Brightfield, 40× oil-immersion objective. Bone marrow smear:
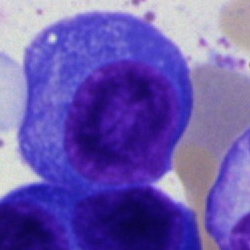

Q: What type of cell is this?
A: It is a plasma cell.